Peripheral blood film
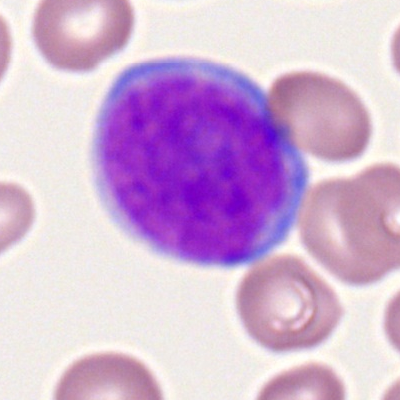
Myeloblast.